Bone marrow aspirate smear:
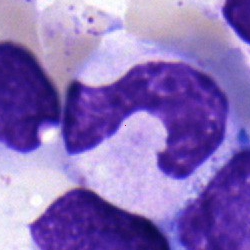Showing a segmented neutrophil.